100× objective, oil immersion; peripheral blood smear
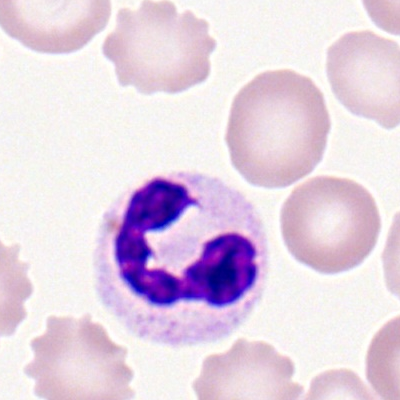 Showing a polymorphonuclear neutrophil.